Bone marrow smear: 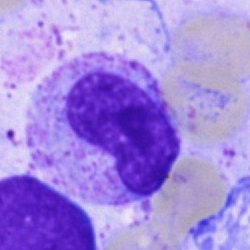Classification = metamyelocyte.